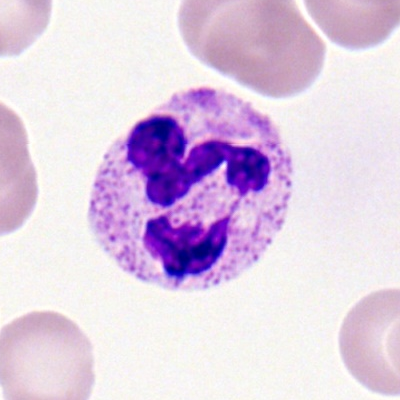
Specimen: peripheral blood film.
Classification: polymorphonuclear neutrophil.
Lineage: myeloid.